40× oil immersion · bone marrow aspirate smear:
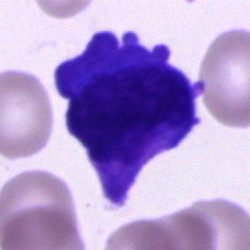

This is a blast cell.